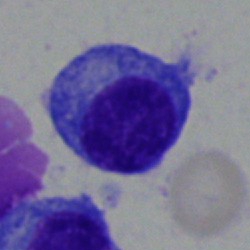
Cell at the center identified as a plasmacyte.